Bone marrow aspirate smear; MGG-stained; brightfield, 40× oil-immersion objective: 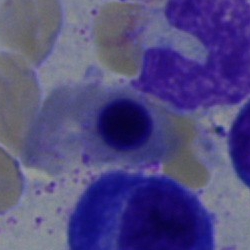Nucleated red blood cell.